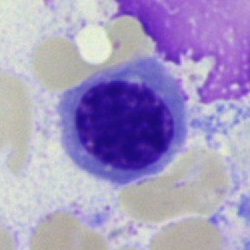
Q: What is shown here?
A: This is an erythroblast.